40× oil immersion · bone marrow aspirate smear:
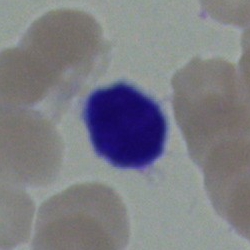

{"cell_type": "lymphocyte", "lineage": "lymphoid"}